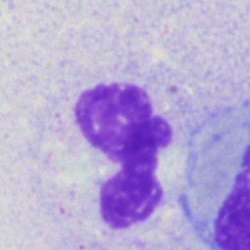

Cell = segmented neutrophil.